Bone marrow smear; 40× oil immersion — 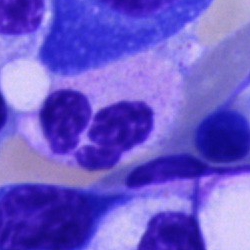

Q: Which cell type is shown here?
A: A segmented neutrophil.